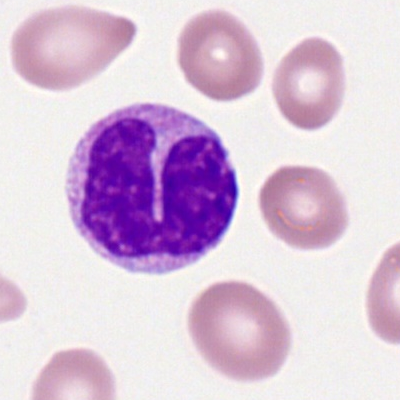 A monocyte.